Bone marrow smear · 40× objective, oil immersion · MGG-stained:
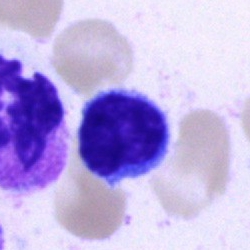Morphology consistent with a lymphocyte.